Single-cell crop; bone marrow aspirate smear
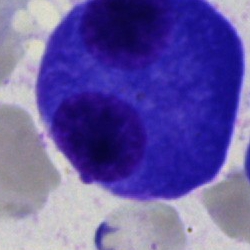
Morphology — plasma cell.